Bone marrow aspirate smear.
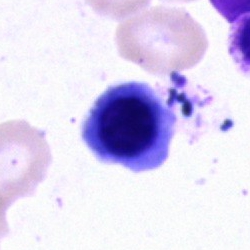Cell — erythroblast.